Cropped around one cell · bone marrow smear · 40× objective, oil immersion:
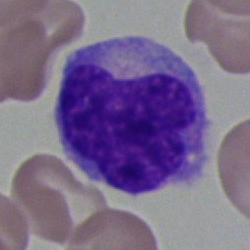

Morphology consistent with a monocyte.